Bone marrow aspirate smear — 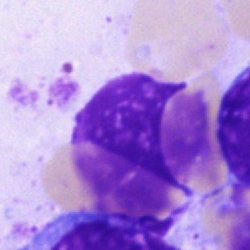
Artifact.